Bone marrow smear: 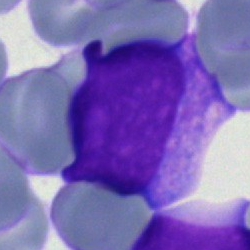The morphological class is blast.